Bone marrow aspirate smear; cropped around one cell — 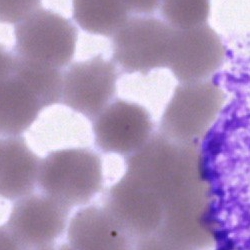

The cell is artifact.